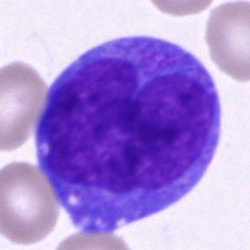
Single-cell crop from a bone marrow smear: monocyte.